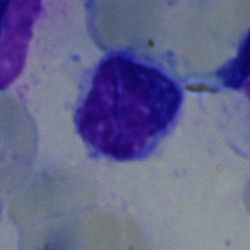
Cell — lymphocyte.